Bone marrow aspirate smear · 40× objective, oil immersion — 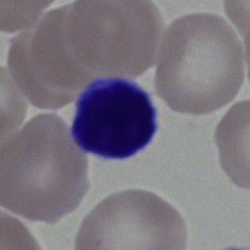Cell type: lymphocyte.